Bone marrow smear
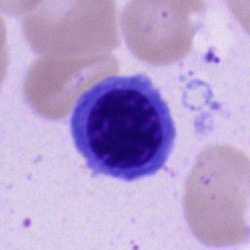

Classification: erythroblast.